Bone marrow aspirate smear — 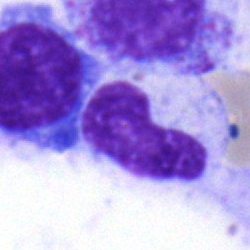

Impression → metamyelocyte.